Pappenheim-stained · bone marrow aspirate smear · 250 by 250 pixels
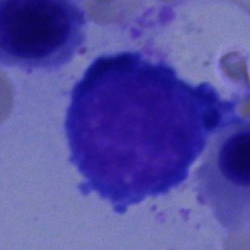

The cell shown is a proerythroblast.